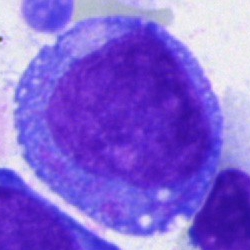Specimen: bone marrow aspirate smear.
Cell type: blast cell.